Bone marrow aspirate smear: 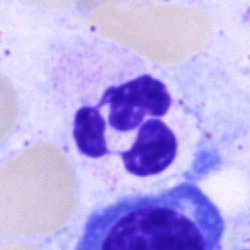
Q: Which cell type is shown here?
A: Segmented neutrophil.